Bone marrow aspirate smear — 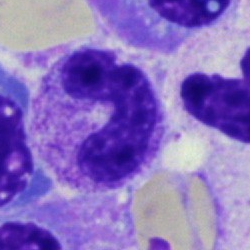

Stab cell.